Peripheral blood film. Romanowsky-type stain:
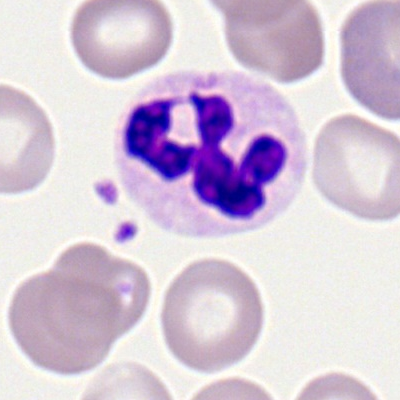Q: What type of cell is this?
A: It is a polymorphonuclear neutrophil.